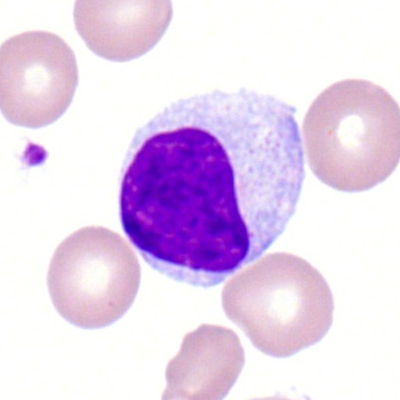 Impression — lymphocyte.